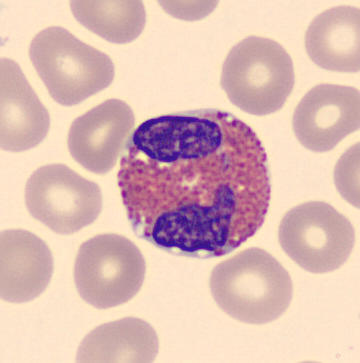
{"cell_type": "eosinophilic granulocyte", "lineage": "myeloid"}

Peripheral blood smear.